Bone marrow aspirate smear. Brightfield microscopy, 40× oil immersion
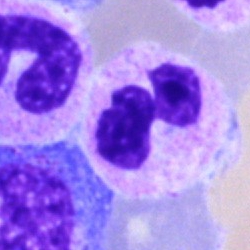
Cell at the center identified as a neutrophil (segmented).